Bone marrow smear
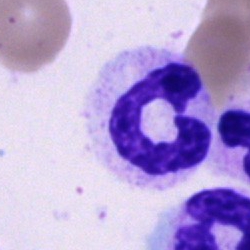 Morphology consistent with a segmented neutrophil.